Cropped around one cell · 250×250 · bone marrow smear: 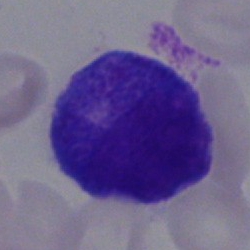 Cell at the center identified as a promyelocyte.